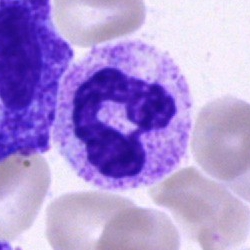

Cell type: polymorphonuclear neutrophil.